Bone marrow aspirate smear — 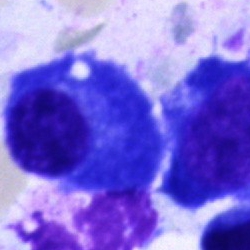
This is a plasma cell.